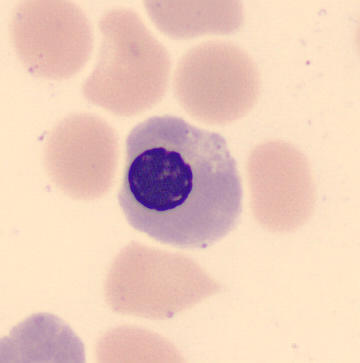Peripheral blood smear.

Q: What is this?
A: This is a nucleated red cell.